250×250. Bone marrow aspirate smear: 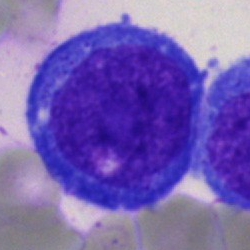
This is a blast.